Bone marrow aspirate smear — 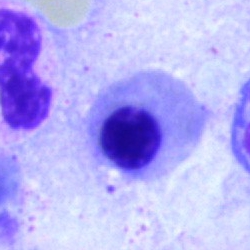

The cell is normoblast.